Cropped around one cell. Peripheral blood smear. Romanowsky-type stain: 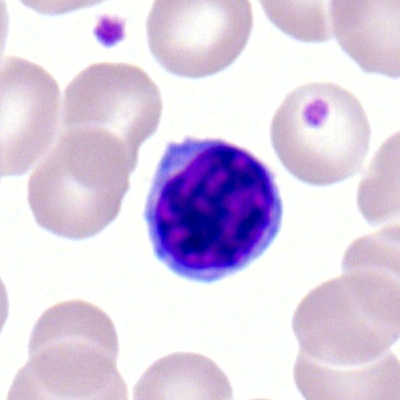

The cell type is lymphocyte.